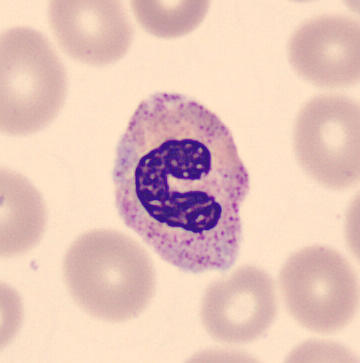
Cell type: neutrophil (band).